Bone marrow aspirate smear — 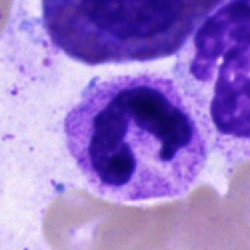
Cell at the center identified as a polymorphonuclear neutrophil.